Bone marrow aspirate smear · MGG-stained.
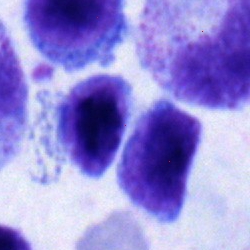

Cell type — progranulocyte.